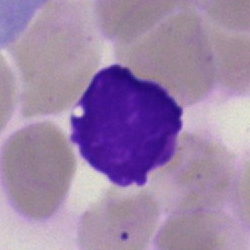Morphological class = artefact.